Bone marrow aspirate smear:
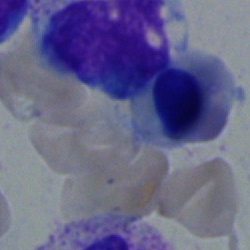 Cell type — normoblast.